Bone marrow smear: 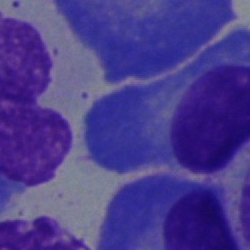
This is a plasma cell.